Bone marrow smear: 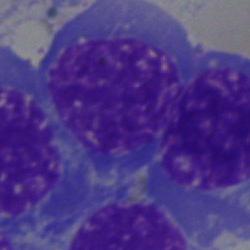

Classification = normoblast.